Brightfield, 40× oil-immersion objective; bone marrow aspirate smear
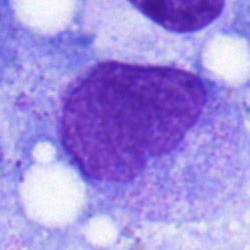 Specimen: bone marrow aspirate smear.
Cell: monocyte.
Lineage: myeloid.